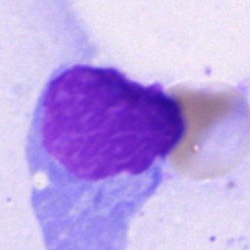

Bone marrow aspirate smear, cell at the center — artefact.